Bone marrow smear:
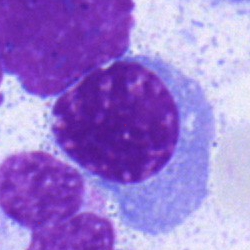
Cell at the center identified as a normoblast.